Bone marrow smear
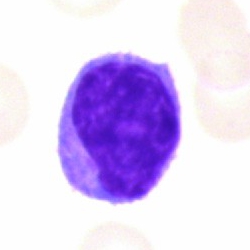
Morphology consistent with a lymphocyte.